Bone marrow aspirate smear: 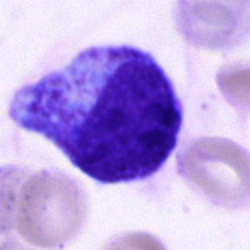
Morphological class = promyelocyte.